Bone marrow smear — 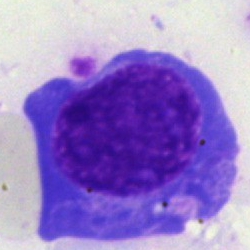 Cell at the center identified as an erythroblast.